Bone marrow smear: 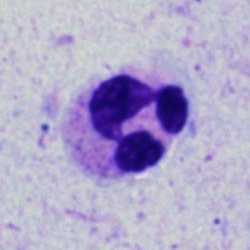 A segmented neutrophil.